Brightfield microscopy, 40× oil immersion; 250×250; bone marrow aspirate smear:
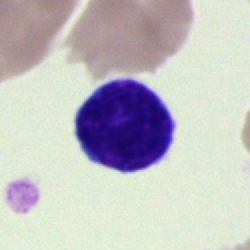

Cell — lymphocyte.